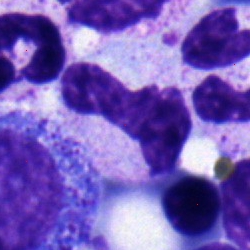
Classification — band-form neutrophil.